Bone marrow smear:
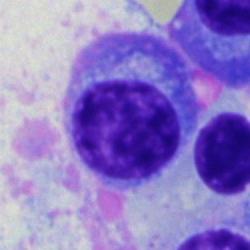
A plasma cell.